250×250; 40× objective, oil immersion; bone marrow smear:
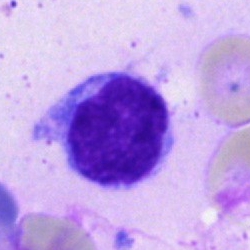

{"cell_type": "lymphocyte", "lineage": "lymphoid"}